250×250 · bone marrow aspirate smear.
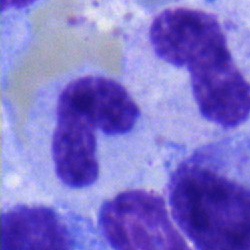 The cell shown is a band-form neutrophil.